Bone marrow smear:
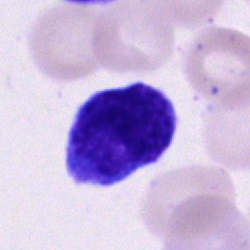 The morphological class is lymphocyte.